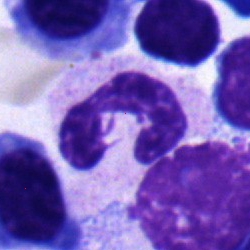Cell type — segmented neutrophil.